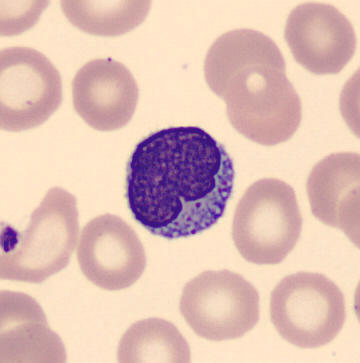 The cell shown is a lymphocyte. Preparation: Peripheral blood film.